May-Grünwald-Giemsa stain; brightfield microscopy, 40× oil immersion; bone marrow aspirate smear.
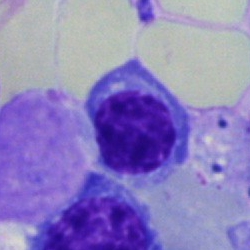Q: What is the morphological classification of this cell?
A: It is an erythroblast.